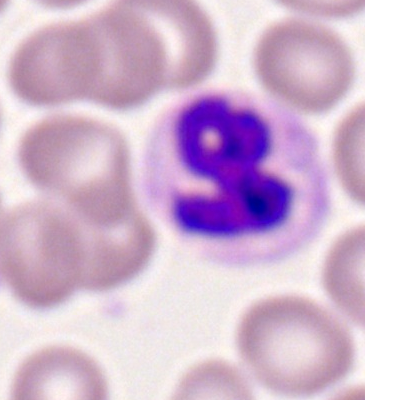 This is a neutrophil (segmented).